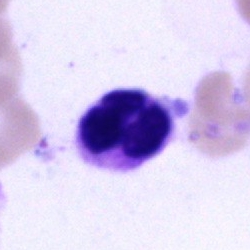
Cell = polymorphonuclear neutrophil.